Bone marrow aspirate smear — 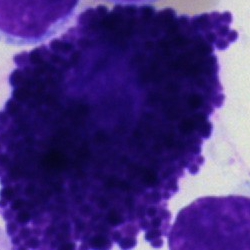
Classification — artefact.